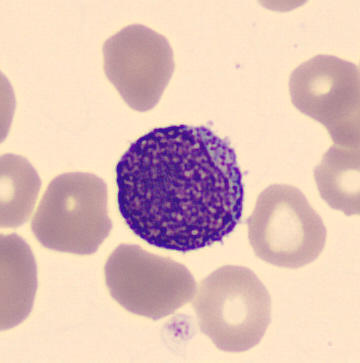 Promyelocyte. Acquisition: Peripheral blood smear.